Bone marrow aspirate smear — 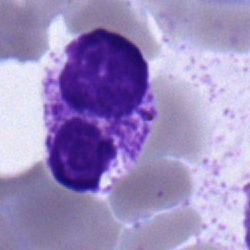
The morphological class is segmented neutrophil.